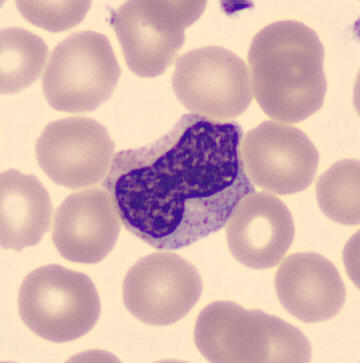
Impression — metamyelocyte.

Peripheral blood film.